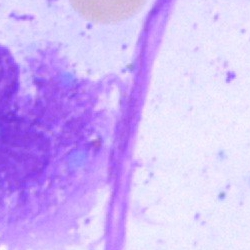
Specimen: bone marrow aspirate smear.
Classification: artefact.